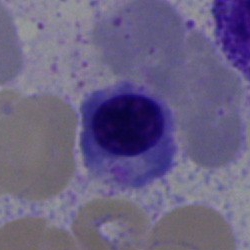
This is a nucleated red blood cell.